Peripheral blood smear — 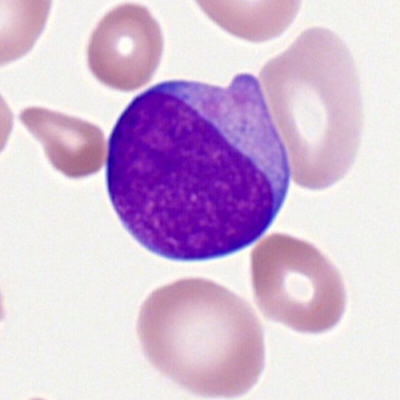 Showing a myeloblast.